Bone marrow aspirate smear.
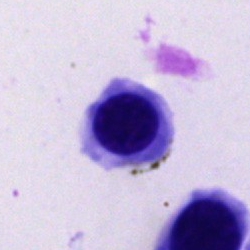

Impression — nucleated red blood cell.